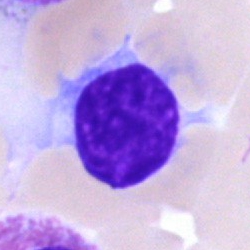

The cell shown is a lymphocyte.